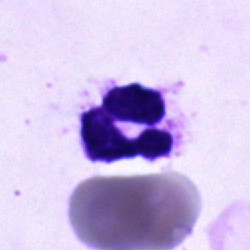
Bone marrow aspirate smear, cell at the center — segmented neutrophil.